Bone marrow aspirate smear — 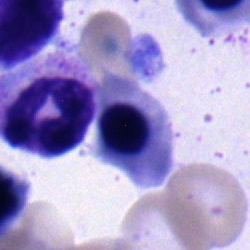
Classification: monocyte.